Bone marrow smear.
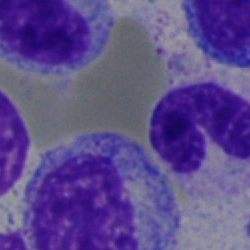

Q: What is shown here?
A: An unidentifiable cell.